40× oil immersion. Single-cell crop. Bone marrow smear — 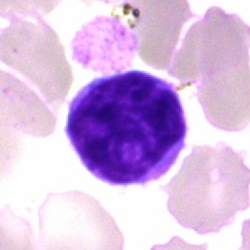
Q: Identify the cell.
A: This is a lymphocyte.